Bone marrow smear
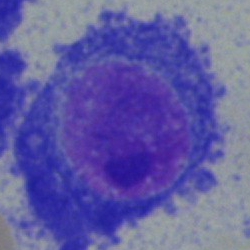Morphology consistent with a plasma cell.